Bone marrow aspirate smear · 40× oil immersion · cell of interest centered in the field
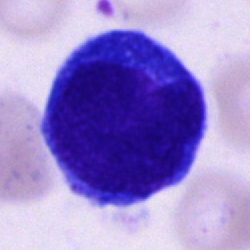

This is an unidentifiable cell.